Bone marrow aspirate smear
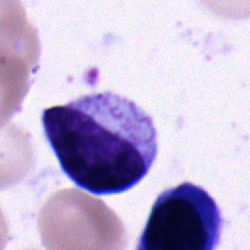

Morphology consistent with a metamyelocyte.